Bone marrow aspirate smear
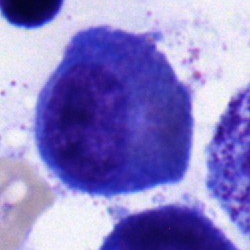

Impression → eosinophil.